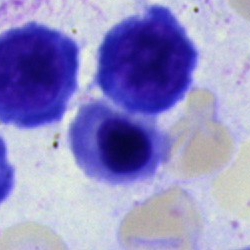Specimen: bone marrow smear.
Morphological class: normoblast.
Lineage: erythroid.